Bone marrow smear:
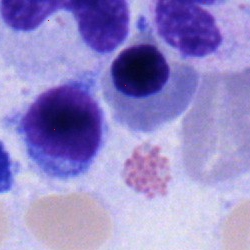 The classification is nucleated red blood cell.